Bone marrow smear — 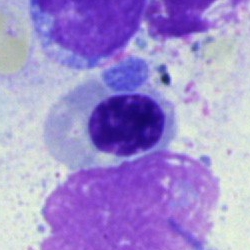

Q: What is shown here?
A: A nucleated red cell.